Bone marrow aspirate smear: 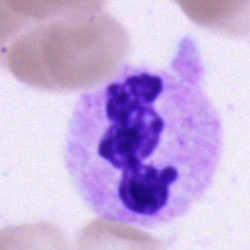 This is a neutrophil (segmented).